Peripheral blood film:
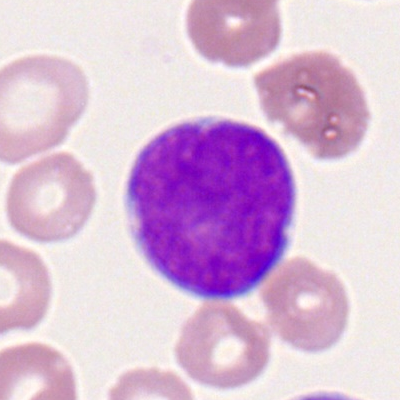
The cell shown is a myeloblast.